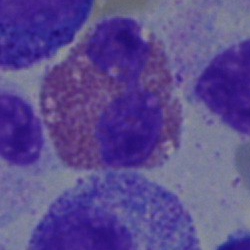

Q: What type of cell is this?
A: Eosinophilic granulocyte.